MGG-stained · brightfield microscopy, 40× oil immersion · bone marrow smear — 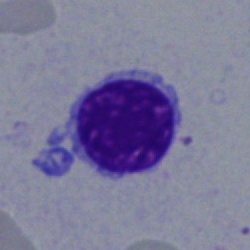

Q: What is shown here?
A: Normoblast.